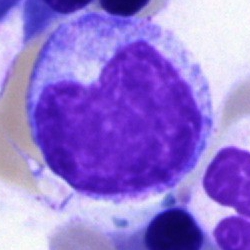
Q: What type of cell is this?
A: Metamyelocyte.